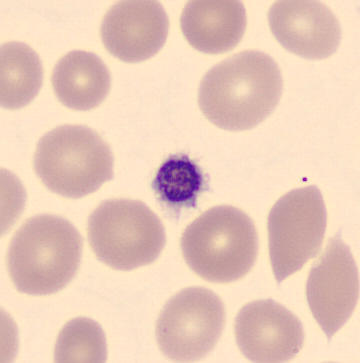 Peripheral blood film. Morphological class = platelet.